Bone marrow aspirate smear: 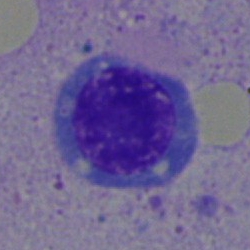Showing a nucleated red blood cell.